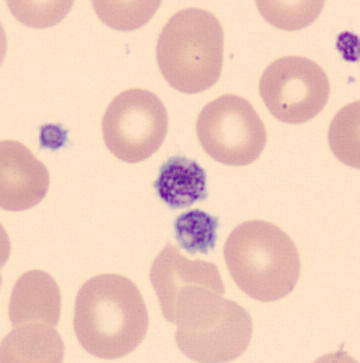 Specimen: peripheral blood smear.
Cell type: platelet.